May-Grünwald-Giemsa/Pappenheim stain · bone marrow aspirate smear.
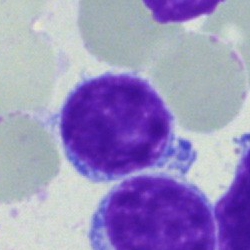 Cell at the center identified as a lymphocyte.